Brightfield, 40× oil-immersion objective; bone marrow aspirate smear — 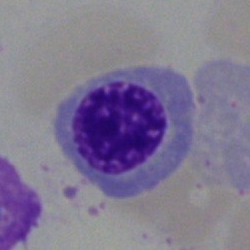Q: Which cell type is shown here?
A: This is a normoblast.